Bone marrow smear
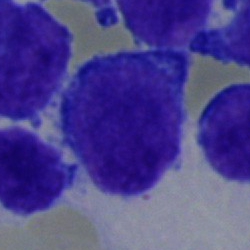
Cell at the center identified as a blast.